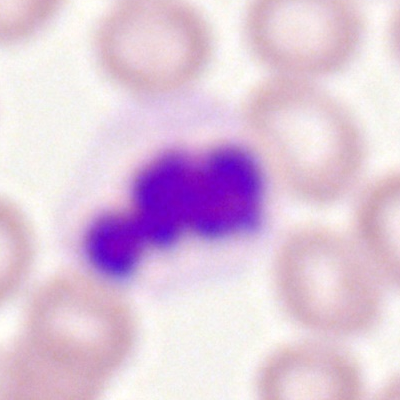Specimen: peripheral blood film.
Cell type: neutrophil (segmented).
Lineage: myeloid.